Bone marrow aspirate smear
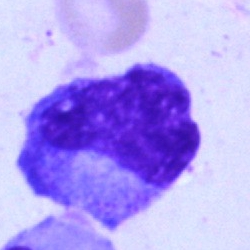 Classification = promyelocyte.